Bone marrow smear: 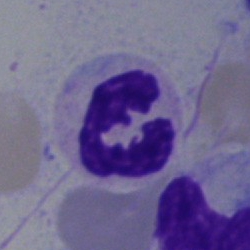
Cell = neutrophil (segmented).